Bone marrow aspirate smear
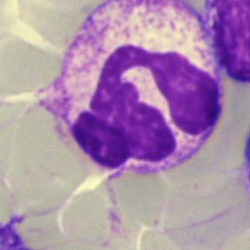 Impression → segmented neutrophil.